Peripheral blood film — 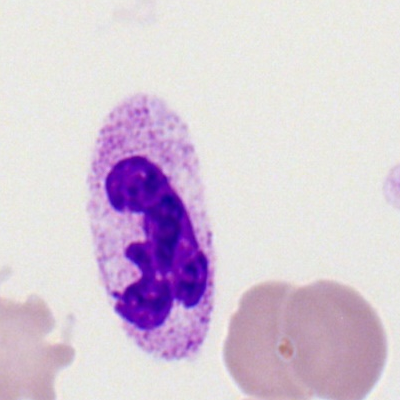 Morphological class = segmented neutrophil.